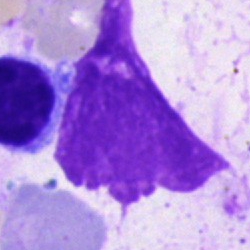 Morphological class = artifact.